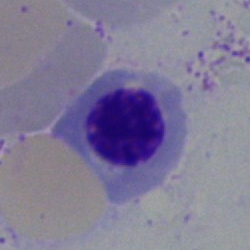 Q: Which cell type is shown here?
A: An erythroblast.